Field centered on one cell; bone marrow aspirate smear; 250×250 px — 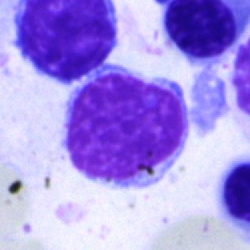

Q: Identify the cell.
A: This is a lymphocyte.